Bone marrow aspirate smear · 40× objective, oil immersion · 250×250 px.
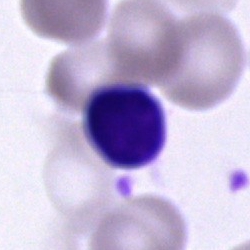 {"cell_type": "unidentifiable cell"}